Brightfield, 40× oil-immersion objective; bone marrow aspirate smear:
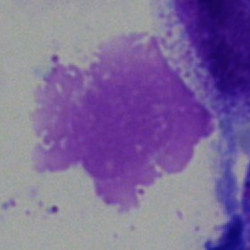 The morphological class is artefact.